Bone marrow aspirate smear: 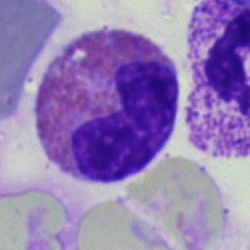Eosinophilic granulocyte.